250×250 px. Bone marrow aspirate smear.
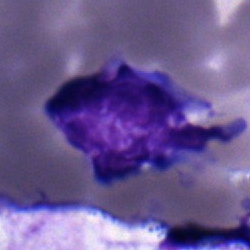
Specimen: bone marrow aspirate smear.
Morphological class: lymphocyte.
Lineage: lymphoid.